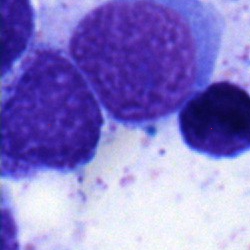Single-cell crop from a bone marrow smear: myelocyte.